250×250 · May-Grünwald-Giemsa/Pappenheim stain · bone marrow smear
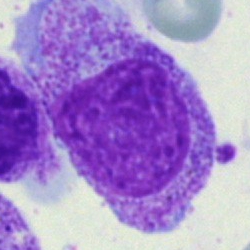
Cell type — myelocyte.